Bone marrow aspirate smear — 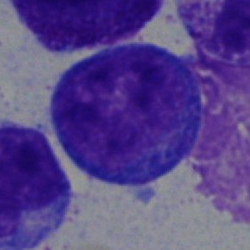
Impression — blast.